Bone marrow aspirate smear:
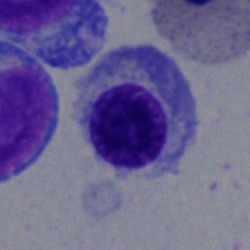 Classification = nucleated red cell.